Peripheral blood smear — 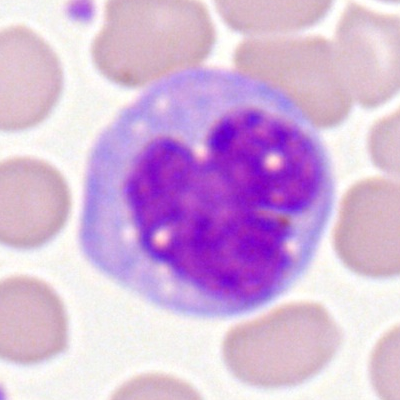The cell shown is a monocyte.